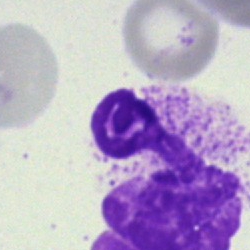
Q: What is shown here?
A: This is an artefact.